250×250 px · bone marrow aspirate smear:
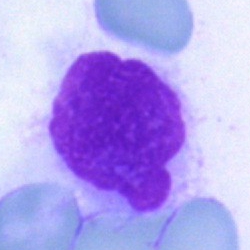

Morphology consistent with an artefact.